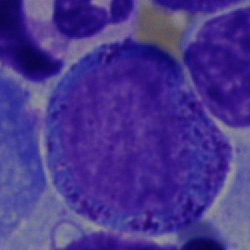 Cell type: progranulocyte.